Bone marrow aspirate smear:
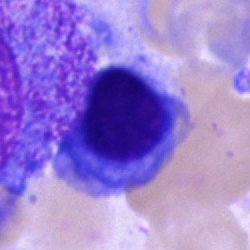
Cell type: nucleated red blood cell.